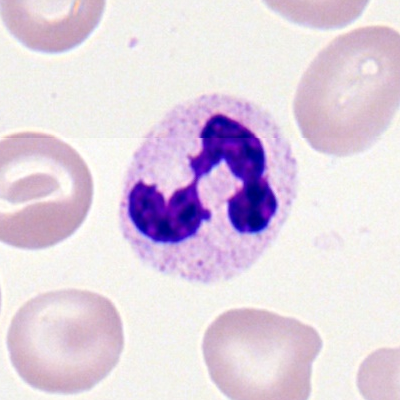

Specimen: peripheral blood smear.
Morphological class: polymorphonuclear neutrophil.
Lineage: myeloid.